May-Grünwald-Giemsa stain · bone marrow aspirate smear.
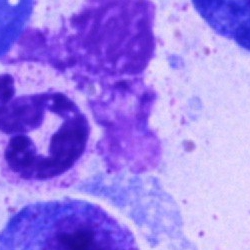Cell type = segmented neutrophil.